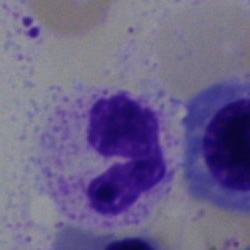Morphological class — neutrophil (segmented).